Bone marrow aspirate smear: 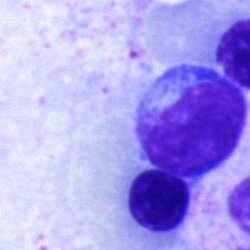
Cell: lymphocyte.